Bone marrow smear.
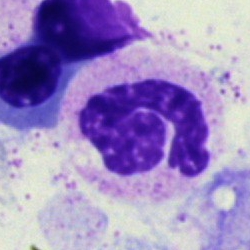Q: Which cell type is shown here?
A: A stab cell.